Bone marrow smear.
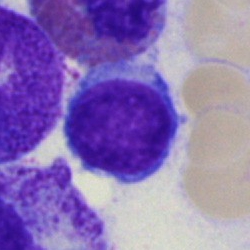
Cell at the center identified as a lymphocyte.